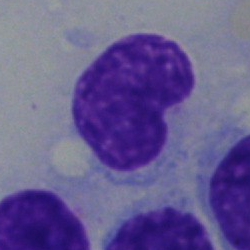

Q: What is the morphological classification of this cell?
A: Hairy cell.